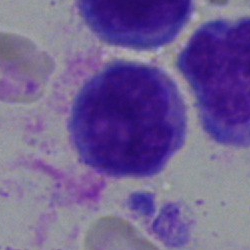 Cell — lymphocyte.